Peripheral blood smear.
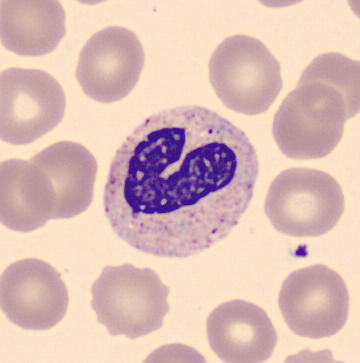

Morphological class = neutrophil (band).